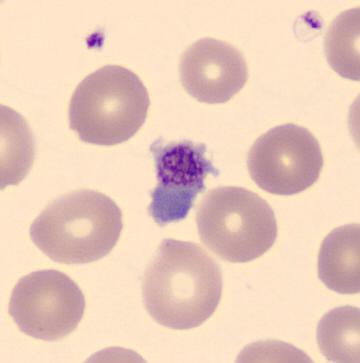

Morphological class: thrombocyte.

Acquisition: May Grünwald-Giemsa stain · 360×363 px · peripheral blood smear.